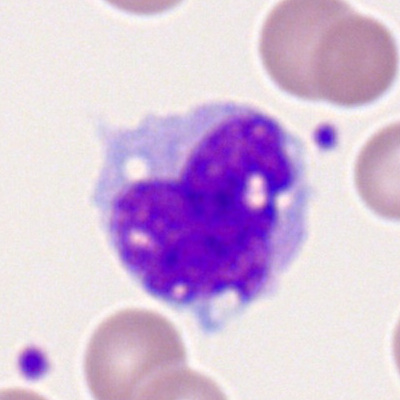
Impression — monocyte.